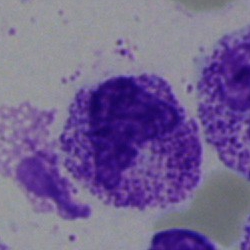

{"cell_type": "neutrophil (segmented)", "lineage": "myeloid"}